Bone marrow smear; 40× oil immersion; May-Grünwald-Giemsa stain:
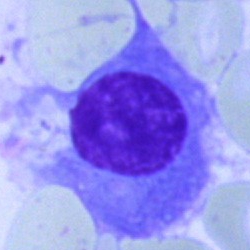
A plasmacyte.